250×250 px; bone marrow smear; brightfield, 40× oil-immersion objective
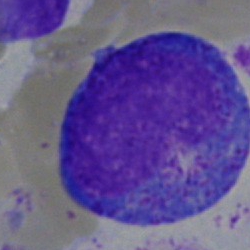
Classification = progranulocyte.